Bone marrow aspirate smear. 40× oil immersion:
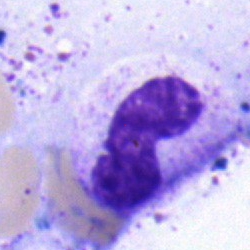
Specimen: bone marrow smear.
Cell type: band neutrophil.
Lineage: myeloid.